Bone marrow smear — 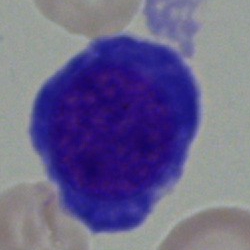
Morphological class = pronormoblast.